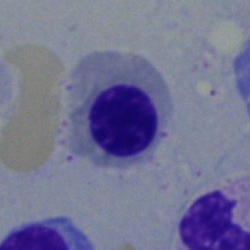
Impression — nucleated red cell.